Bone marrow aspirate smear.
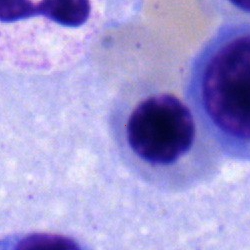
Morphology — erythroblast.